Cell of interest centered in the field; peripheral blood film.
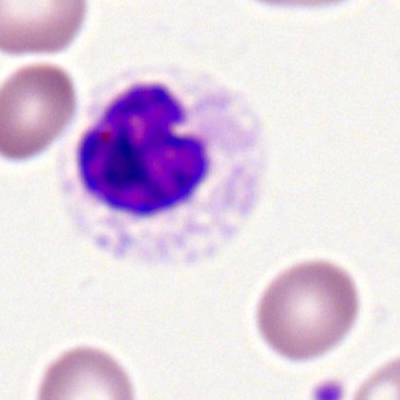
Cell at the center identified as a segmented neutrophil.